Brightfield microscopy, 40× oil immersion · bone marrow smear
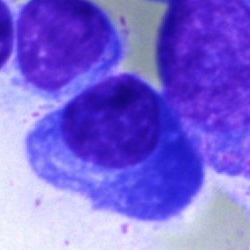

Classification — plasma cell.